Peripheral blood smear. 100× oil immersion. 400×400 px.
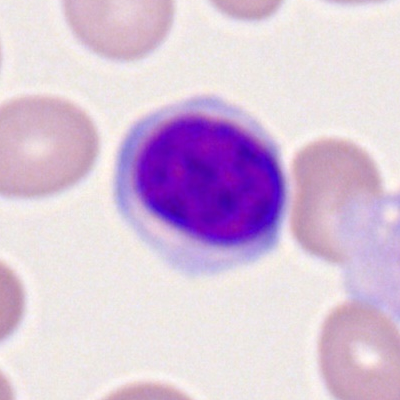Specimen: peripheral blood film.
Cell type: lymphocyte.
Lineage: lymphoid.